Bone marrow aspirate smear
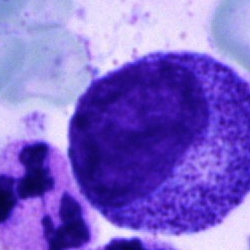 Morphological class — myelocyte.